Bone marrow aspirate smear: 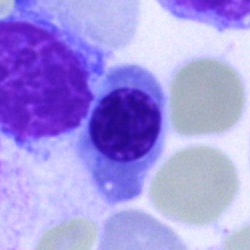

{"cell_type": "nucleated red blood cell", "lineage": "erythroid"}